Bone marrow smear.
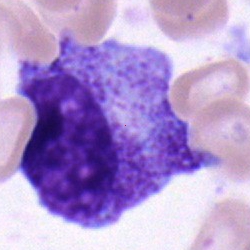 {"cell_type": "myelocyte", "lineage": "myeloid"}